Bone marrow aspirate smear.
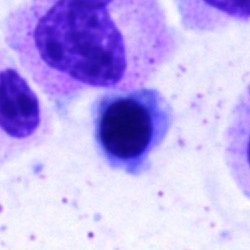

Nucleated red cell.